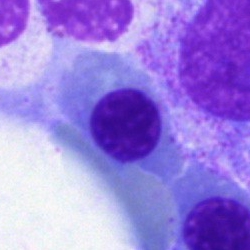 Showing an erythroblast.